Bone marrow smear:
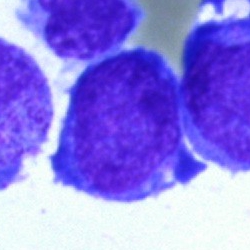Q: Identify the cell.
A: A blast.